Bone marrow aspirate smear — 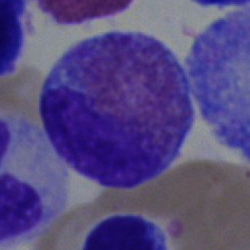Cell at the center identified as an eosinophil.